Bone marrow smear — 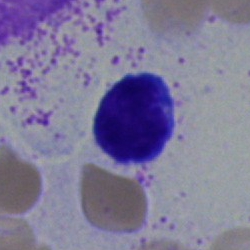The morphological class is lymphocyte.